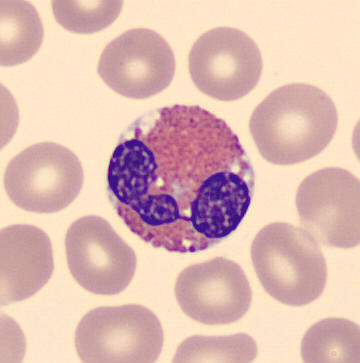
Peripheral blood film. CellaVision DM96. Showing an eosinophil.